May-Grünwald-Giemsa/Pappenheim stain · bone marrow smear:
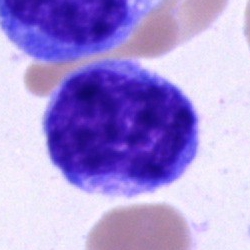 Cell type = blast.